Bone marrow smear; May-Grünwald-Giemsa stain — 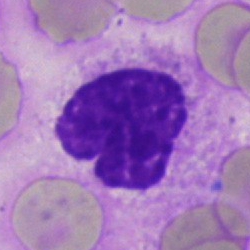

This is an artifact.